Bone marrow aspirate smear
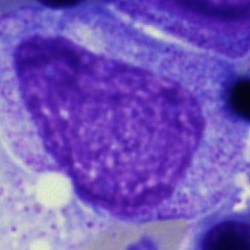 {"cell_type": "promyelocyte"}